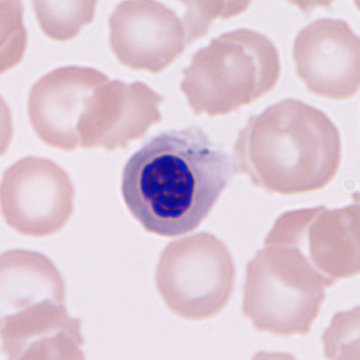

Peripheral blood smear.
Q: What is the morphological classification of this cell?
A: It is an erythroblast.